Bone marrow aspirate smear.
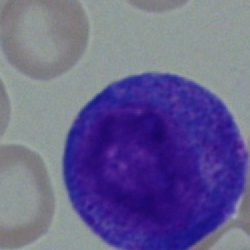 Cell — promyelocyte.